Image size 250×250. Cell of interest centered in the field. Bone marrow smear:
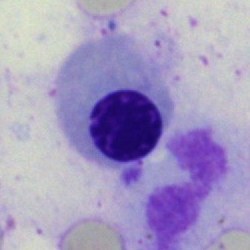

Morphology consistent with a nucleated red cell.